Bone marrow aspirate smear: 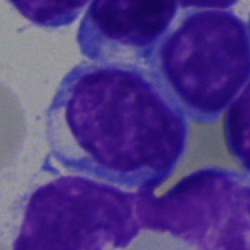Cell at the center identified as a lymphocyte.